Romanowsky stain · peripheral blood smear: 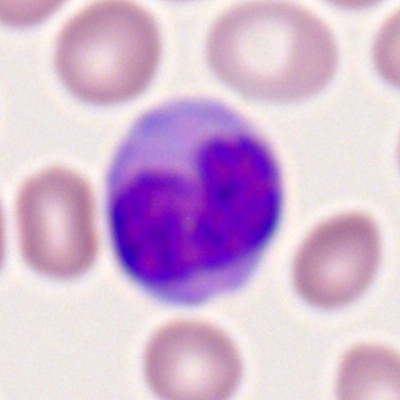

Impression → monocyte.